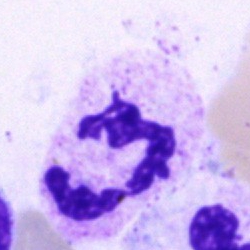The cell is polymorphonuclear neutrophil.